Bone marrow aspirate smear · brightfield microscopy, 40× oil immersion.
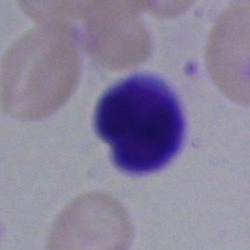 Cell type = lymphocyte.